250×250 px; bone marrow aspirate smear:
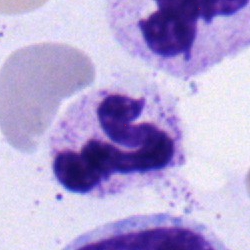 Q: What is the morphological classification of this cell?
A: A neutrophil (segmented).